40× oil immersion. May-Grünwald-Giemsa stain. Bone marrow aspirate smear: 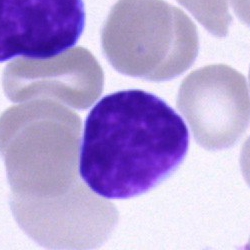

A lymphocyte.